Bone marrow smear · 40× oil immersion — 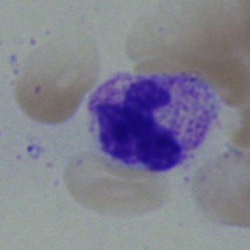Neutrophil (segmented).